Bone marrow aspirate smear · May-Grünwald-Giemsa stain · cell of interest centered in the field: 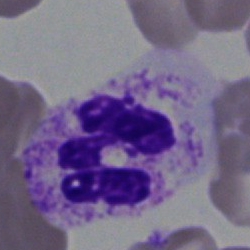
Cell type — segmented neutrophil.